Peripheral blood film
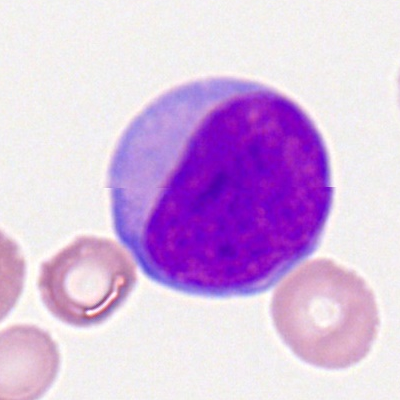Cell type = myeloblast.